Bone marrow aspirate smear: 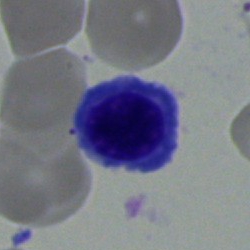
Impression → nucleated red cell.